Bone marrow smear; field centered on one cell
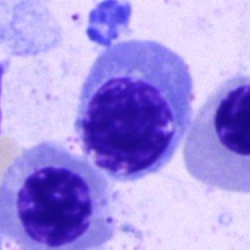

Nucleated red cell.